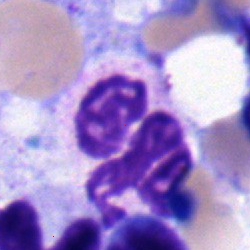 The cell is neutrophil (segmented).